Peripheral blood smear · MGG-stained — 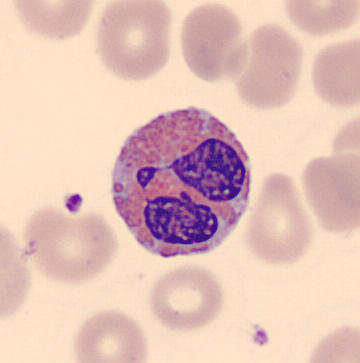
Cell at the center identified as an eosinophil.